Peripheral blood smear:
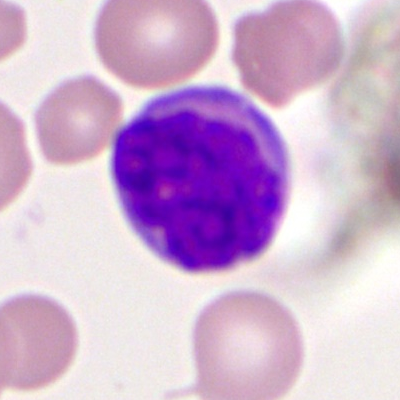 The morphological class is typical lymphocyte.